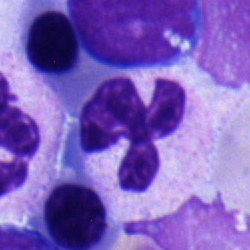
Q: What type of cell is this?
A: It is a polymorphonuclear neutrophil.